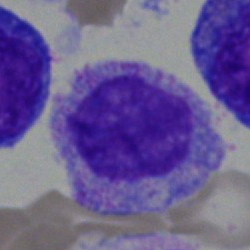

Classification = myelocyte.